Bone marrow smear · Pappenheim-stained · cropped around one cell — 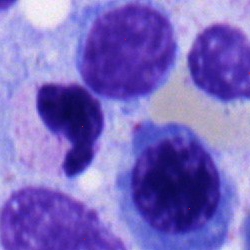Specimen: bone marrow smear.
Cell type: lymphocyte.
Lineage: lymphoid.